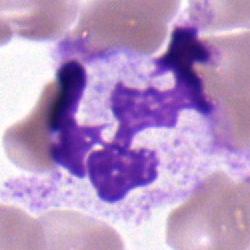 Q: What is the morphological classification of this cell?
A: A neutrophil (segmented).